Bone marrow smear. May-Grünwald-Giemsa stain. 250×250 — 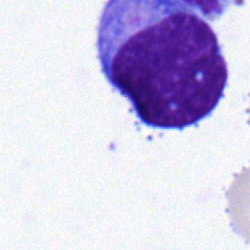

Showing a lymphocyte.